Bone marrow smear; Pappenheim-stained — 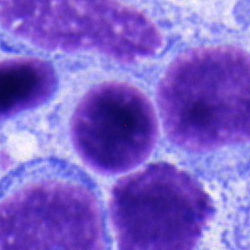This is a lymphocyte.